Bone marrow aspirate smear: 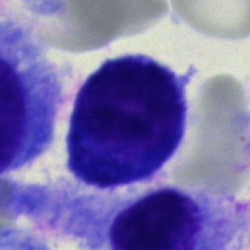 {"cell_type": "unidentifiable cell"}